Bone marrow smear.
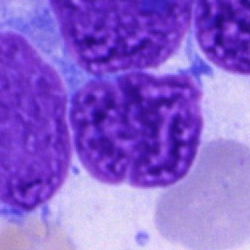

Morphology consistent with an artifact.